Bone marrow aspirate smear. Image size 250×250
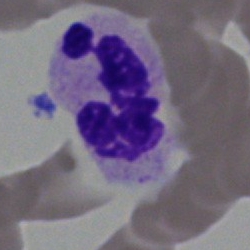Q: What is shown here?
A: A neutrophil (segmented).